May-Grünwald-Giemsa/Pappenheim stain. Bone marrow smear
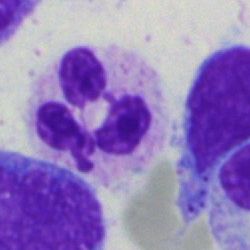 The cell is segmented neutrophil.